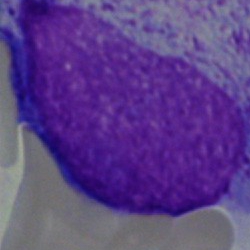
Morphological class: promyelocyte.